Bone marrow aspirate smear. Cell of interest centered in the field
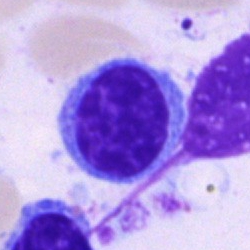Q: Which cell type is shown here?
A: It is a lymphocyte.